Peripheral blood film
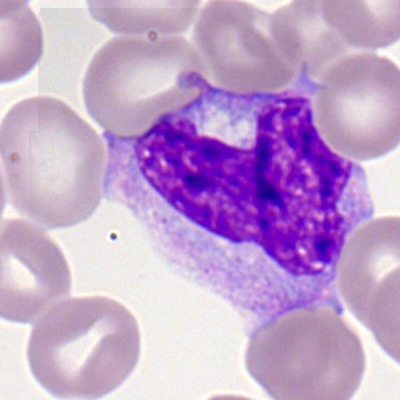 Morphology consistent with a monocyte.